Bone marrow aspirate smear:
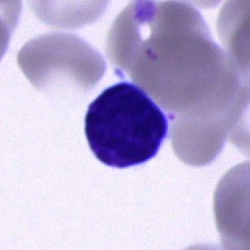Morphological class = lymphocyte.